Peripheral blood smear; Romanowsky-type stain.
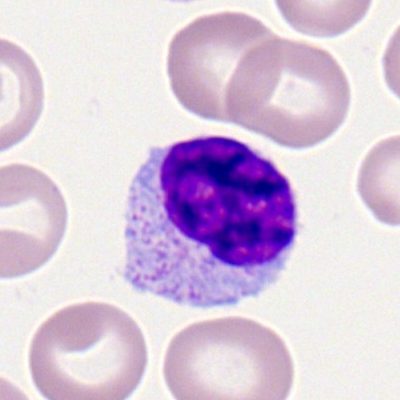The cell shown is a lymphocyte.